Bone marrow smear.
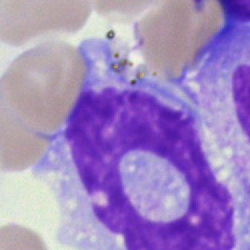

Q: What is shown here?
A: A monocyte.